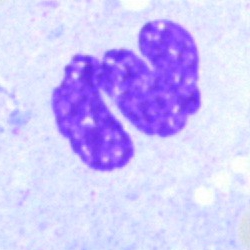

Cell type: artefact.